Bone marrow aspirate smear: 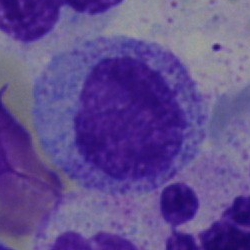
This is a promyelocyte.